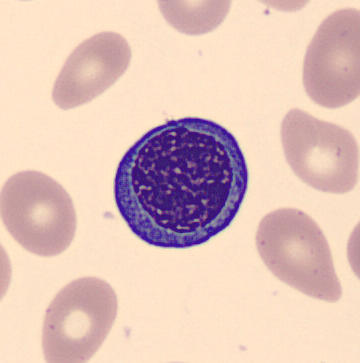

Cell type: nucleated red blood cell. Acquisition: Peripheral blood smear.